Cropped around one cell; 400×400; peripheral blood smear:
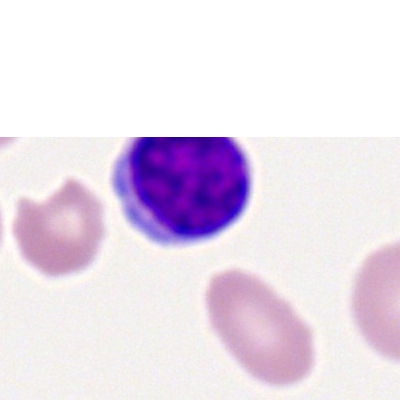
Specimen: peripheral blood film.
Cell type: lymphocyte.
Lineage: lymphoid.